Cropped around one cell. Bone marrow smear:
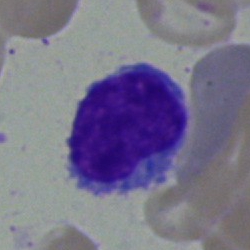

Specimen: bone marrow aspirate smear.
Cell: lymphocyte.
Lineage: lymphoid.